Bone marrow smear; image size 250×250:
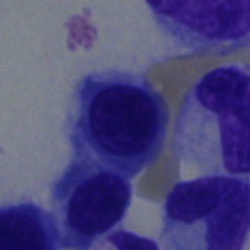 Morphology — nucleated red blood cell.